MGG-stained. Brightfield, 40× oil-immersion objective. Bone marrow smear: 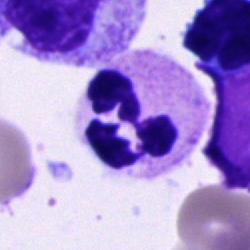 The classification is polymorphonuclear neutrophil.